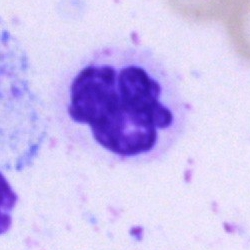
The classification is neutrophil (segmented).